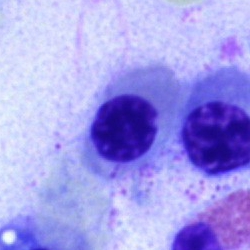 The cell is erythroblast.